100× objective, oil immersion · peripheral blood smear.
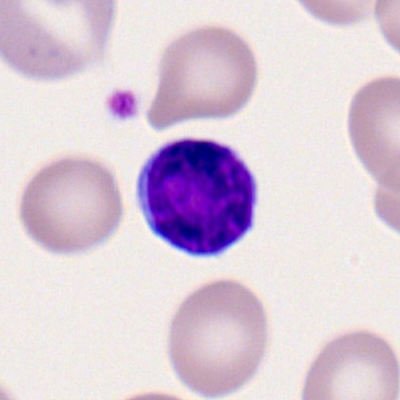

Typical lymphocyte.